Bone marrow aspirate smear · single-cell crop:
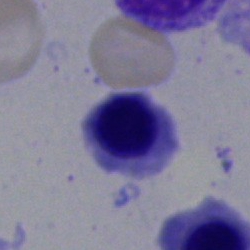Morphological class — nucleated red cell.